Bone marrow smear — 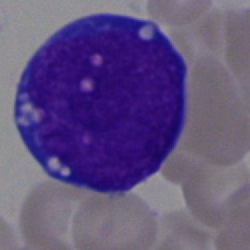

A blast cell.